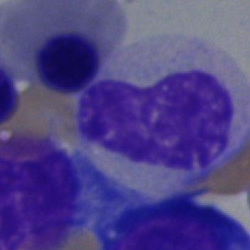

Cell — metamyelocyte.